Bone marrow smear: 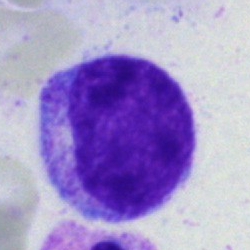

The cell is myelocyte.